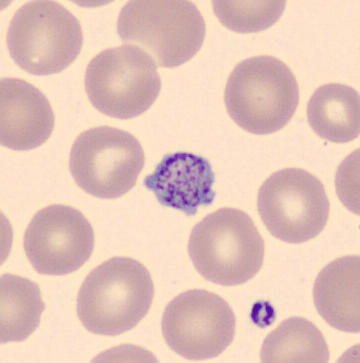Specimen: peripheral blood smear.
Cell type: thrombocyte.